Bone marrow aspirate smear · brightfield microscopy, 40× oil immersion
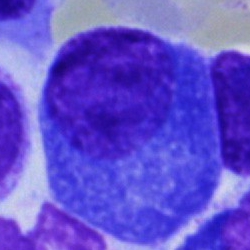 Showing a plasmacyte.